May-Grünwald-Giemsa/Pappenheim stain · bone marrow smear.
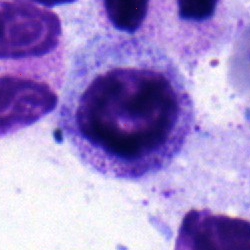

Impression → myelocyte.